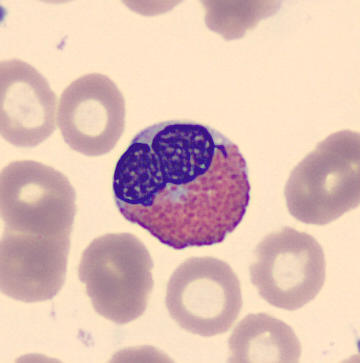
Q: What type of cell is this?
A: This is an eosinophilic granulocyte.